Pappenheim-stained; 40× objective, oil immersion; bone marrow smear:
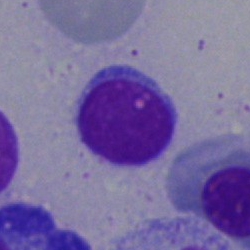
Morphology consistent with a lymphocyte.